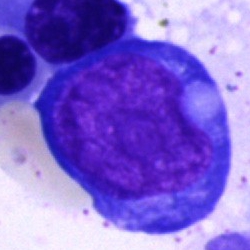

Bone marrow aspirate smear, cell at the center — pronormoblast.